Bone marrow aspirate smear:
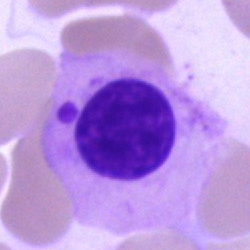 Impression → artifact.